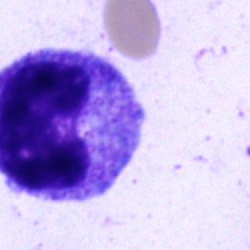
Morphological class — progranulocyte.